Bone marrow smear: 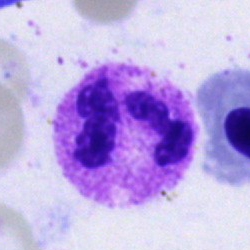

Q: Identify the cell.
A: It is a segmented neutrophil.